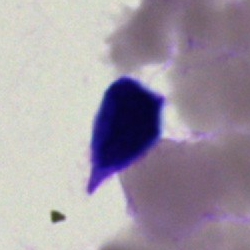 The cell type is artefact.